Bone marrow aspirate smear
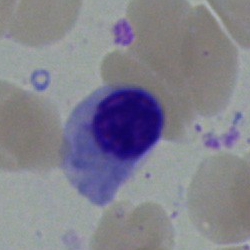 The cell is erythroblast.